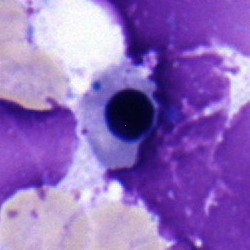

Specimen: bone marrow aspirate smear.
Cell type: nucleated red cell.
Lineage: erythroid.